Bone marrow smear: 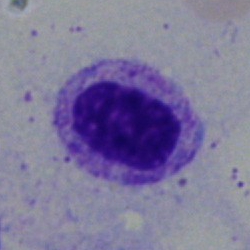 Cell = myelocyte.